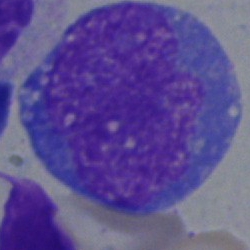 Bone marrow smear showing a blast cell.